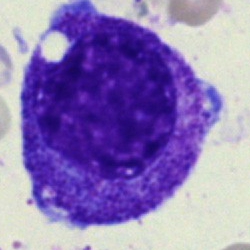
The cell is progranulocyte.